Brightfield, 40× oil-immersion objective; bone marrow aspirate smear; 250×250.
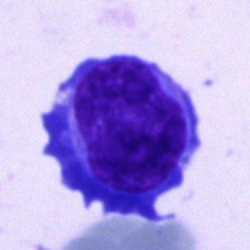
Morphology consistent with a blast.